Bone marrow aspirate smear:
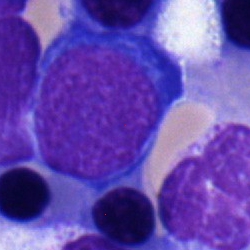 The cell is pronormoblast.